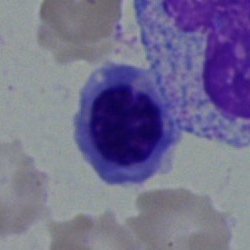Specimen: bone marrow aspirate smear.
Cell type: normoblast.